Bone marrow aspirate smear · 40× objective, oil immersion:
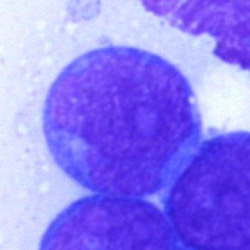

Cell at the center identified as a blast.